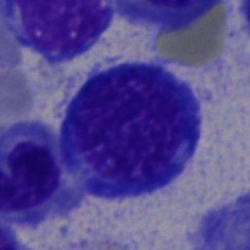Cell type = nucleated red blood cell.